Cell of interest centered in the field. Bone marrow aspirate smear
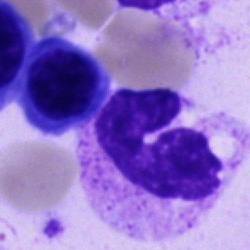Q: Identify the cell.
A: A polymorphonuclear neutrophil.